Bone marrow smear
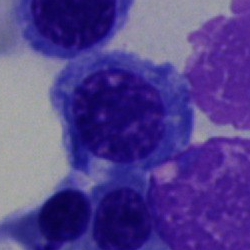

Nucleated red blood cell.